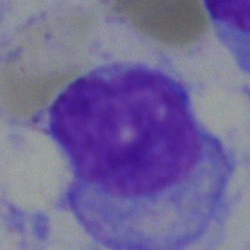

Cell type — blast.